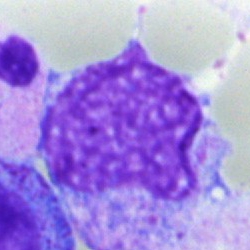

Cell type = artifact.